May-Grünwald-Giemsa stain; bone marrow aspirate smear
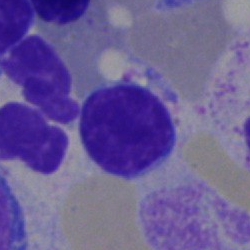

Specimen: bone marrow smear.
Classification: lymphocyte.
Lineage: lymphoid.